Bone marrow aspirate smear:
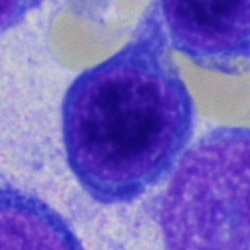 Morphological class — erythroblast.